Bone marrow aspirate smear; image size 250×250; MGG-stained
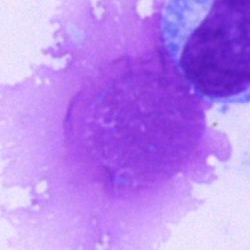
An artifact.